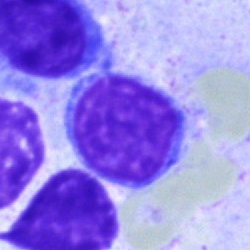

Q: What type of cell is this?
A: A lymphocyte.